40× oil immersion. Bone marrow smear. May-Grünwald-Giemsa stain — 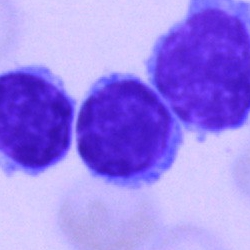Lymphocyte.